40× oil immersion; Pappenheim-stained; bone marrow aspirate smear: 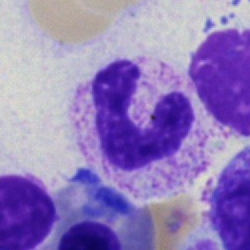 Morphological class: stab cell.